Bone marrow smear.
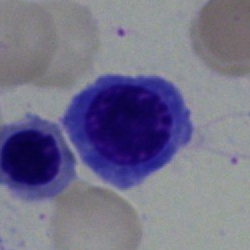

Q: What type of cell is this?
A: It is a nucleated red cell.